Bone marrow smear: 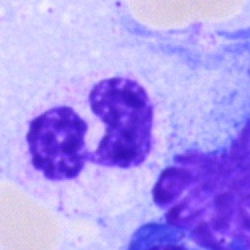
This is a neutrophil (segmented).